Bone marrow smear: 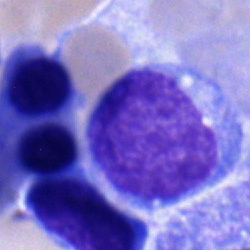Specimen: bone marrow aspirate smear.
Cell type: blast.